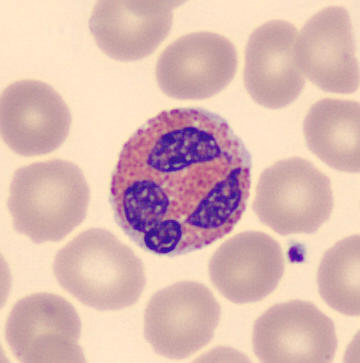
{"cell_type": "eosinophil", "lineage": "myeloid"}